Single-cell crop. Bone marrow aspirate smear — 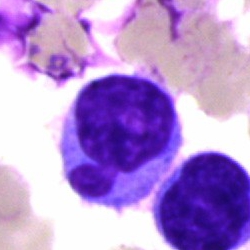 Cell at the center identified as a lymphocyte.